Field centered on one cell. Bone marrow aspirate smear. 40× objective, oil immersion — 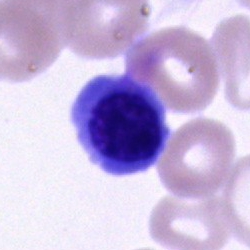Q: Identify the cell.
A: Normoblast.